Bone marrow aspirate smear:
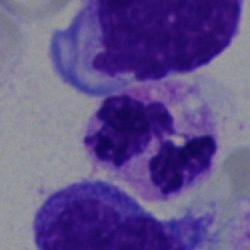 Segmented neutrophil.